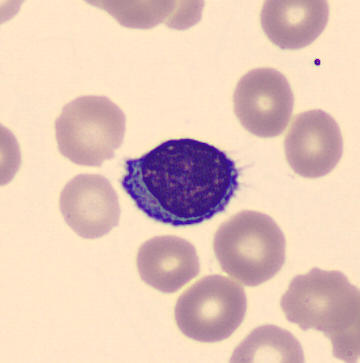 Cell = lymphocyte.

Image: Peripheral blood smear · May Grünwald-Giemsa stain · 360 by 363 pixels.